Brightfield, 40× oil-immersion objective. Bone marrow aspirate smear. May-Grünwald-Giemsa/Pappenheim stain
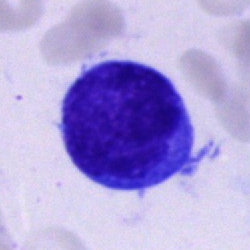Morphology consistent with an unidentifiable cell.